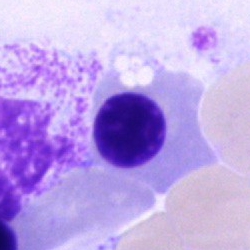
The cell type is nucleated red blood cell.